Bone marrow smear; 250×250; 40× oil immersion:
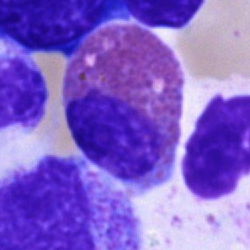Specimen: bone marrow aspirate smear.
Cell: eosinophil.
Lineage: myeloid.